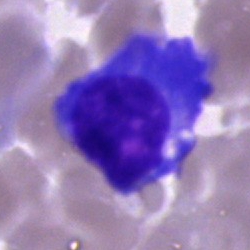 {"cell_type": "plasmacyte", "lineage": "lymphoid"}